Bone marrow aspirate smear: 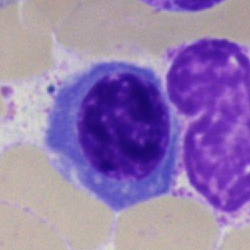 The classification is normoblast.